Bone marrow smear. Single-cell crop: 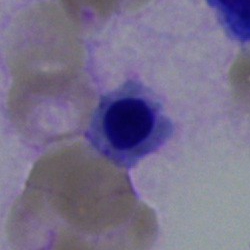

Showing a nucleated red cell.